Single-cell crop. Bone marrow aspirate smear
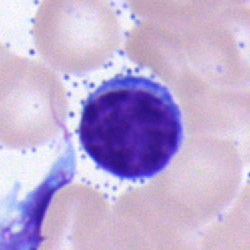Q: Which cell type is shown here?
A: A lymphocyte.